Bone marrow aspirate smear
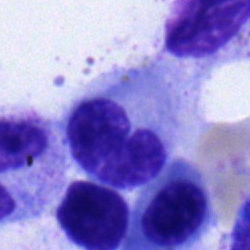
Morphology — band neutrophil.